MGG-stained; bone marrow smear.
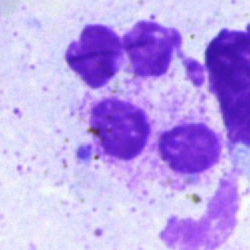
Morphology → artefact.